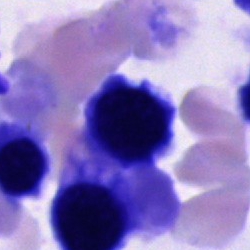Morphological class — unidentifiable cell.